Bone marrow smear:
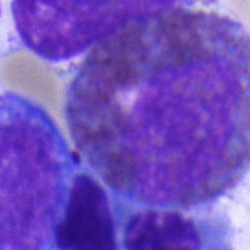 Q: What type of cell is this?
A: It is an eosinophil.